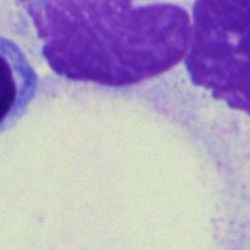

Cell = artefact.